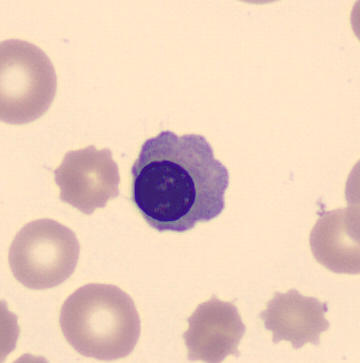

Cell type: normoblast.